Bone marrow aspirate smear · single-cell crop · May-Grünwald-Giemsa/Pappenheim stain:
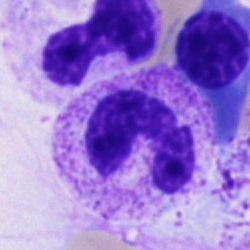

Cell at the center identified as a segmented neutrophil.